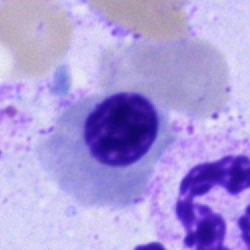The classification is erythroblast.